Bone marrow aspirate smear · cell of interest centered in the field:
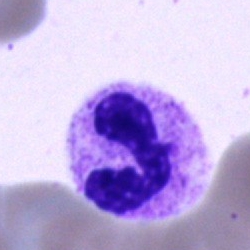 Morphology consistent with a neutrophil (segmented).